Cell of interest centered in the field; bone marrow smear; Pappenheim-stained — 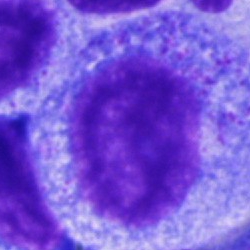
{"cell_type": "progranulocyte", "lineage": "myeloid"}